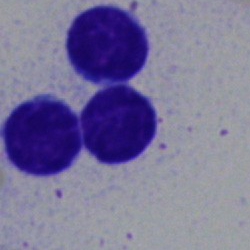 Q: What type of cell is this?
A: A lymphocyte.